Single-cell crop. Romanowsky-type stain. Peripheral blood film
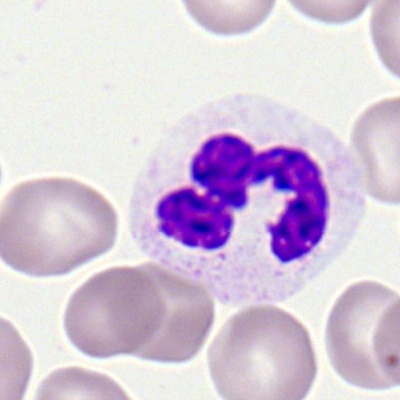Specimen: peripheral blood smear.
Cell: segmented neutrophil.
Lineage: myeloid.